Image size 250×250 · bone marrow smear · brightfield, 40× oil-immersion objective — 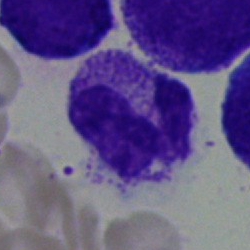

Q: What is shown here?
A: It is a polymorphonuclear neutrophil.